Peripheral blood film:
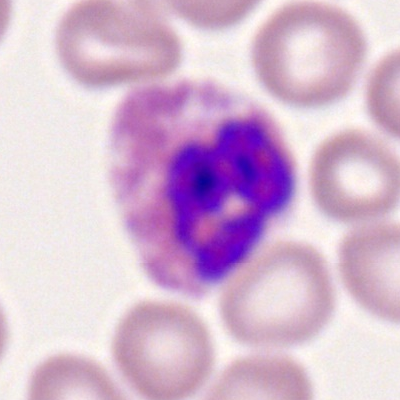 Morphology consistent with an eosinophilic granulocyte.